250×250 px. Bone marrow aspirate smear. Single-cell crop — 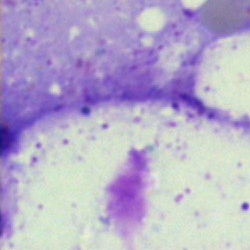 Morphological class: artefact.